Bone marrow aspirate smear.
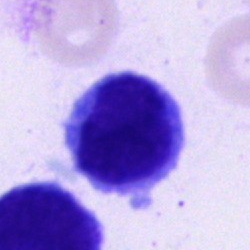

Monocyte.